Romanowsky-stained. Peripheral blood smear — 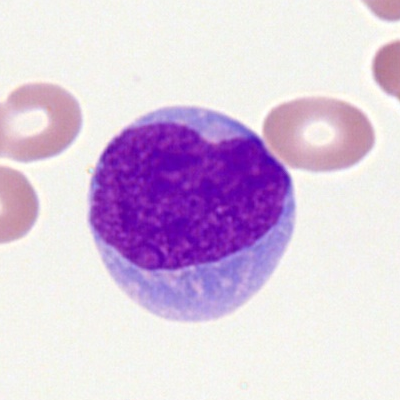Cell type = myeloblast.